Bone marrow aspirate smear · MGG-stained
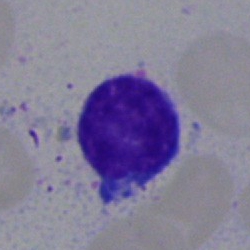Lymphocyte.